Peripheral blood smear:
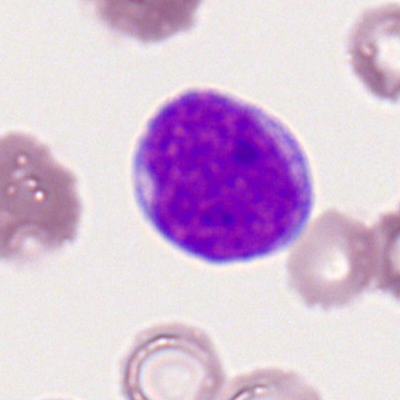

Impression — myeloid blast.